Bone marrow aspirate smear · MGG-stained
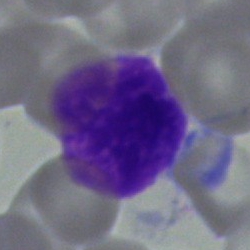
The cell is artifact.